Peripheral blood film. Cropped around one cell — 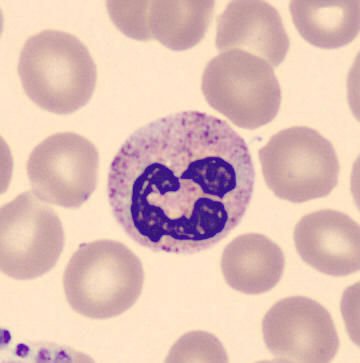 Cell at the center identified as a segmented neutrophil.